Bone marrow smear:
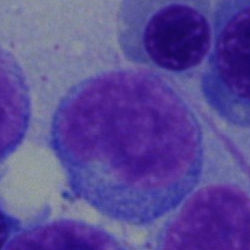
Q: What is the morphological classification of this cell?
A: It is a lymphocyte.